Bone marrow aspirate smear
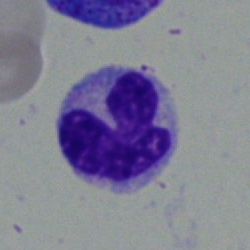

Impression → monocyte.